MGG-stained; bone marrow aspirate smear:
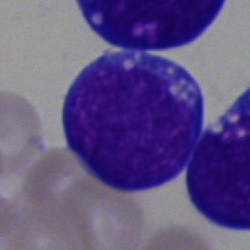
The morphological class is blast cell.